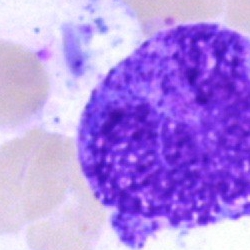

Cell type: artefact.